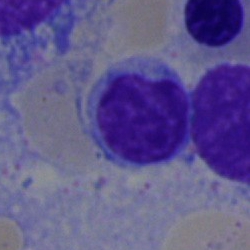
Q: What is shown here?
A: This is a lymphocyte.